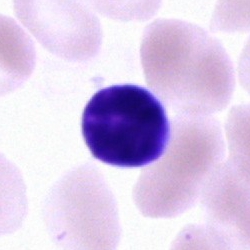 Cell — lymphocyte.